Bone marrow smear:
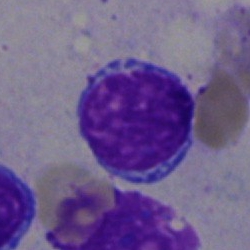 Cell: lymphocyte.